Bone marrow aspirate smear.
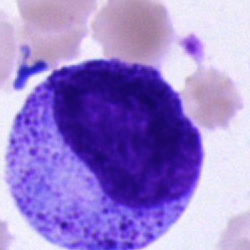
Cell at the center identified as a progranulocyte.